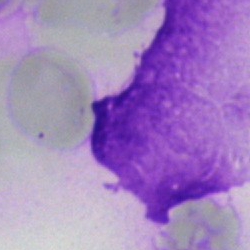
Specimen: bone marrow aspirate smear.
Morphological class: artefact.